Bone marrow smear · cell of interest centered in the field — 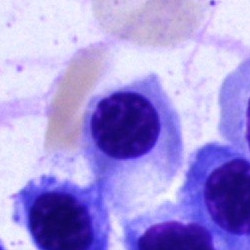 Specimen: bone marrow aspirate smear.
Morphological class: nucleated red cell.
Lineage: erythroid.